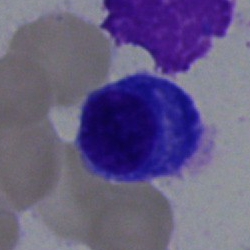Showing a plasmacyte.